Bone marrow smear.
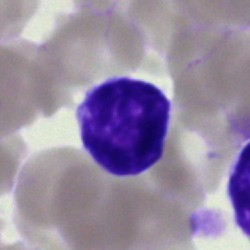 Q: What is the morphological classification of this cell?
A: A lymphocyte.